Bone marrow aspirate smear
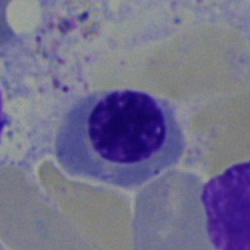
Impression → nucleated red cell.